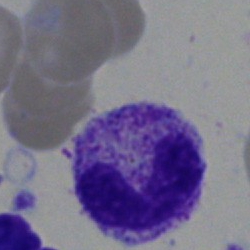

The morphological class is band-form neutrophil.